Bone marrow smear
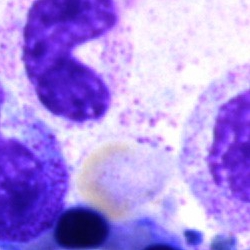Morphology consistent with an unidentifiable cell.